Bone marrow aspirate smear:
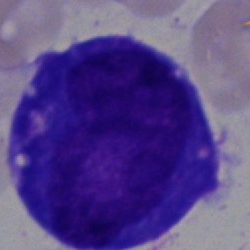 A blast cell.